Cell of interest centered in the field · Pappenheim-stained · bone marrow aspirate smear: 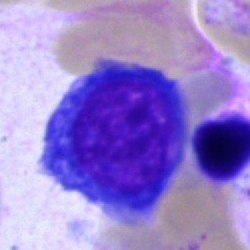A nucleated red cell.